Bone marrow smear. Brightfield microscopy, 40× oil immersion — 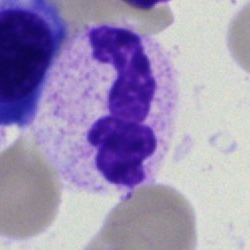 Showing a neutrophil (segmented).